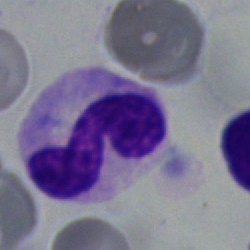 The cell is neutrophil (segmented).